May-Grünwald-Giemsa/Pappenheim stain. Bone marrow aspirate smear. 40× oil immersion — 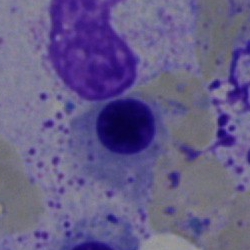Showing a nucleated red blood cell.